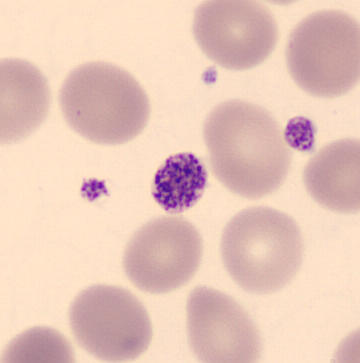The morphological class is platelet (thrombocyte).